Bone marrow smear
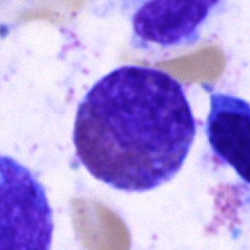
Cell: eosinophil.